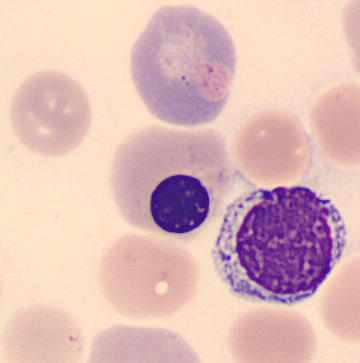
{"cell_type": "nucleated red blood cell", "lineage": "erythroid"}